Bone marrow aspirate smear.
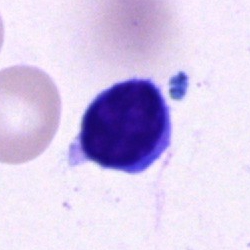

Lymphocyte.